Bone marrow aspirate smear · single-cell crop · brightfield, 40× oil-immersion objective
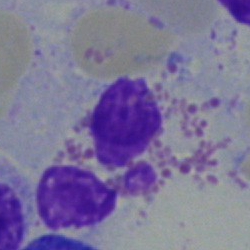

An eosinophil.